Bone marrow smear
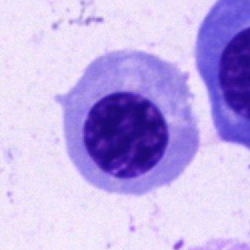Q: What is the morphological classification of this cell?
A: This is a normoblast.